40× oil immersion; May-Grünwald-Giemsa stain; bone marrow smear
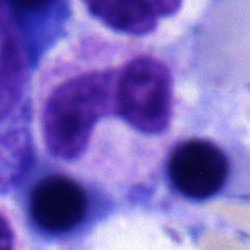Morphological class: band neutrophil.